Bone marrow aspirate smear; Pappenheim-stained; 250×250 — 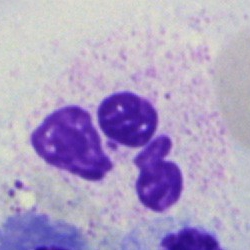This is a polymorphonuclear neutrophil.